Bone marrow smear: 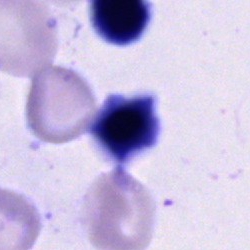Unidentifiable cell.